Bone marrow aspirate smear.
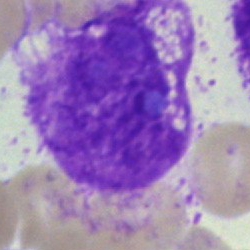 The cell is artifact.